Image size 250×250. Bone marrow aspirate smear.
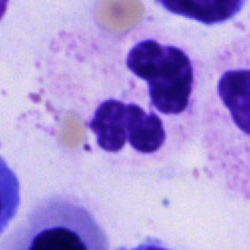
{"cell_type": "segmented neutrophil"}